Peripheral blood smear.
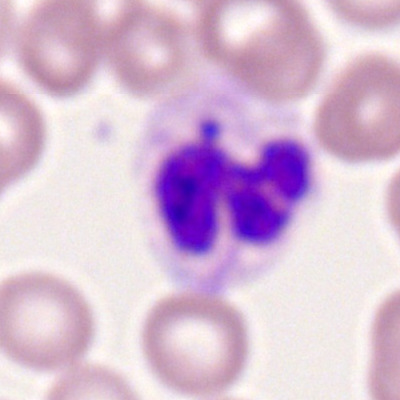

Specimen: peripheral blood film.
Morphological class: polymorphonuclear neutrophil.
Lineage: myeloid.